Bone marrow aspirate smear — 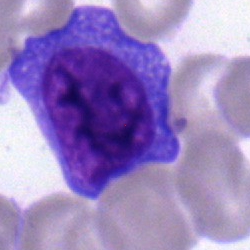

{"cell_type": "promyelocyte", "lineage": "myeloid"}